Bone marrow smear — 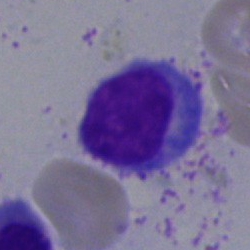

Morphology consistent with a lymphocyte.